Peripheral blood film — 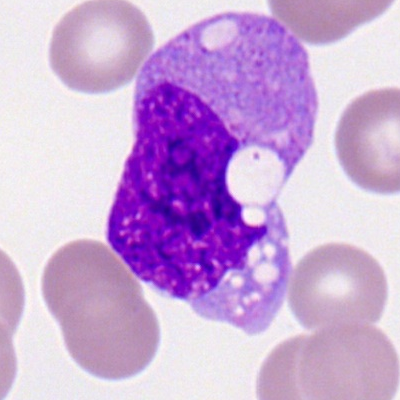

The classification is monocyte.